Bone marrow smear:
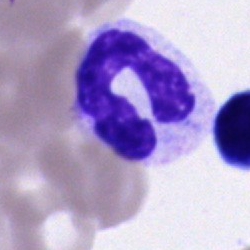 The cell shown is a neutrophil (band).